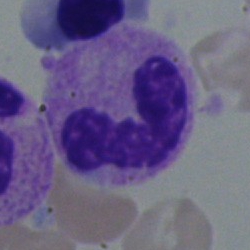 Specimen: bone marrow aspirate smear.
Cell: neutrophil (segmented).